40× oil immersion. Bone marrow smear — 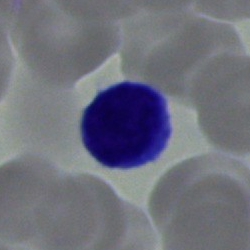
A lymphocyte.